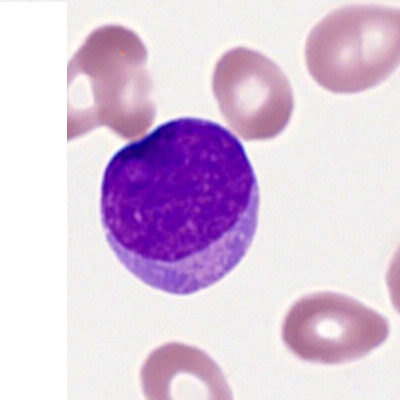

{"cell_type": "myeloid blast", "lineage": "myeloid"}